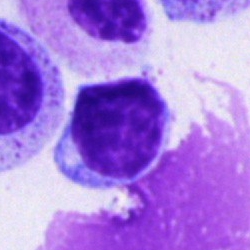

Cell type — lymphocyte.